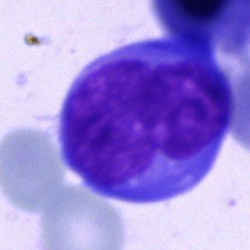A blast.